Peripheral blood smear: 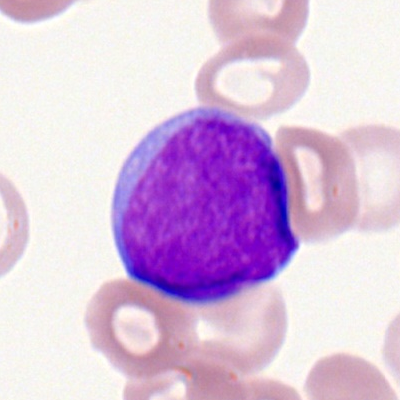

The cell is myeloid blast.